Bone marrow aspirate smear.
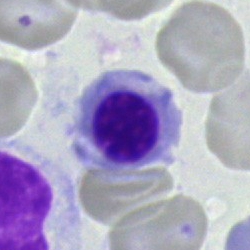{"cell_type": "nucleated red blood cell"}